Bone marrow aspirate smear · May-Grünwald-Giemsa/Pappenheim stain:
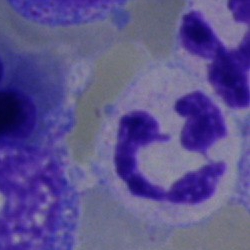 {"cell_type": "neutrophil (segmented)", "lineage": "myeloid"}